Bone marrow smear
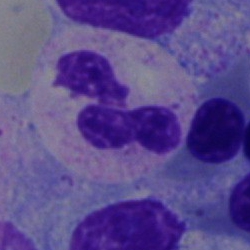 Impression → polymorphonuclear neutrophil.